250×250; bone marrow aspirate smear:
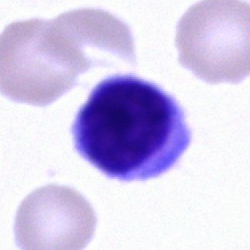

A lymphocyte.